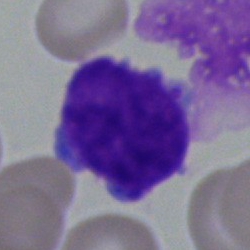
A blast.